Bone marrow smear. Pappenheim-stained: 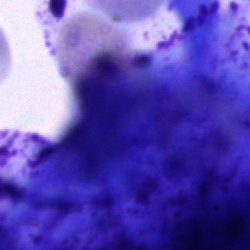Morphology consistent with an artifact.